Brightfield microscopy, 40× oil immersion; Pappenheim-stained; bone marrow aspirate smear.
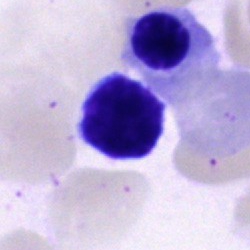 Q: What cell is this?
A: It is a lymphocyte.